Bone marrow aspirate smear · 40× oil immersion
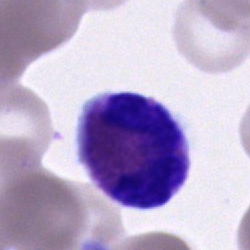

An eosinophil.